Cropped around one cell; bone marrow aspirate smear
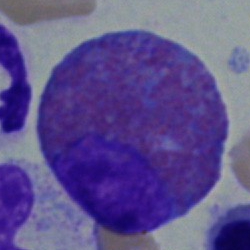This is an eosinophilic granulocyte.